Bone marrow smear.
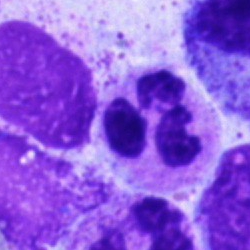Morphology consistent with a segmented neutrophil.